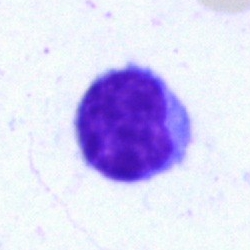
Classification = lymphocyte.